Bone marrow aspirate smear.
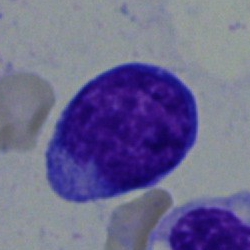 Specimen: bone marrow smear.
Classification: blast cell.